Bone marrow smear; 250×250:
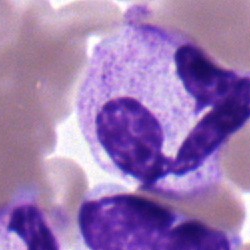This is a polymorphonuclear neutrophil.